Bone marrow smear:
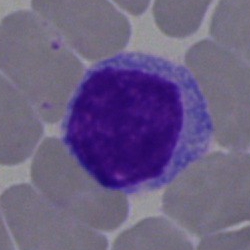
Q: What is shown here?
A: It is a lymphocyte.